250 by 250 pixels; bone marrow aspirate smear.
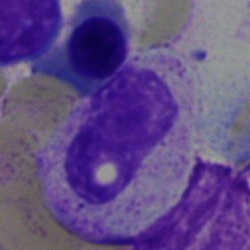Impression → metamyelocyte.